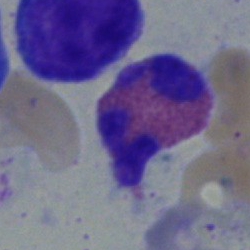 {"cell_type": "eosinophil"}